Bone marrow smear. Cropped around one cell — 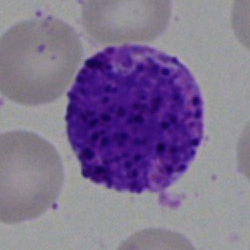
Segmented neutrophil.